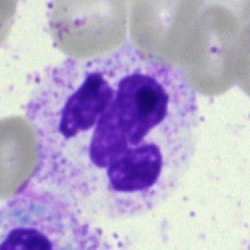
Q: What is shown here?
A: It is a segmented neutrophil.